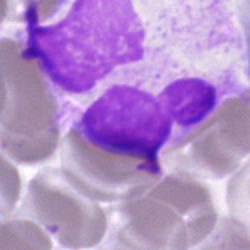 Morphology consistent with an artifact.